250 by 250 pixels. Bone marrow smear. 40× objective, oil immersion.
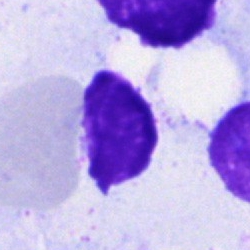

Morphology consistent with an artefact.